Bone marrow smear · MGG-stained:
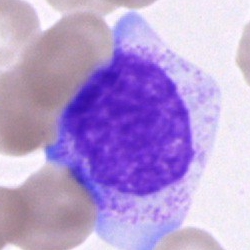Specimen: bone marrow smear.
Cell type: unidentifiable cell.